Peripheral blood film
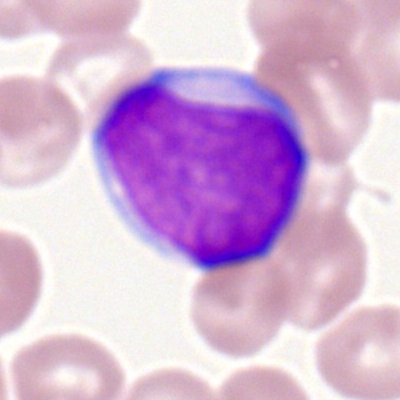 The cell type is myeloid blast.